Bone marrow smear
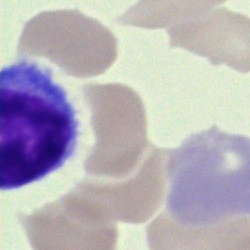The cell shown is an artefact.